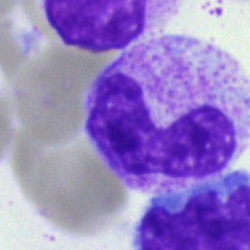Morphology — band-form neutrophil.